250×250. Field centered on one cell. Bone marrow smear.
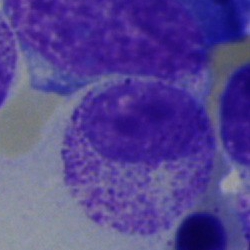 Cell: myelocyte.